40× objective, oil immersion. Cell of interest centered in the field. Bone marrow aspirate smear — 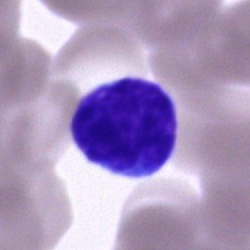 A lymphocyte.